Field centered on one cell. Bone marrow aspirate smear.
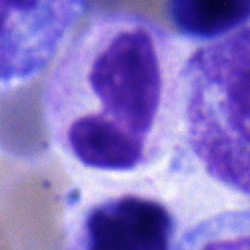
The classification is band neutrophil.